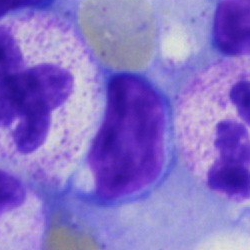
Morphological class = lymphocyte.